Bone marrow aspirate smear. 250×250 px
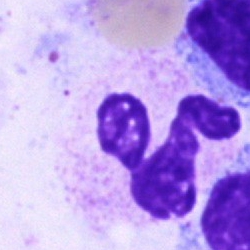 Q: What cell is this?
A: It is a polymorphonuclear neutrophil.